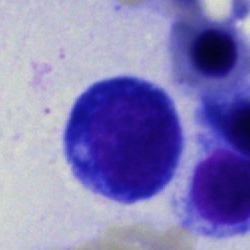An unidentifiable cell.